Image size 250×250 · bone marrow aspirate smear · field centered on one cell:
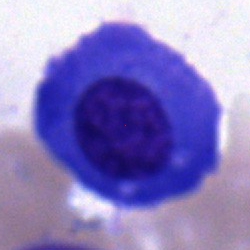 {"cell_type": "plasmacyte", "lineage": "lymphoid"}